Pappenheim-stained · bone marrow smear
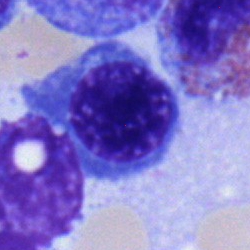

The morphological class is normoblast.